Bone marrow aspirate smear.
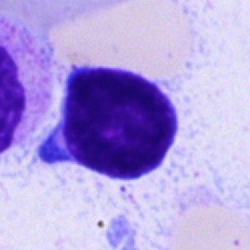

Q: What type of cell is this?
A: A lymphocyte.